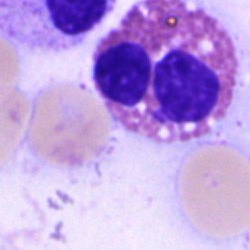

{"cell_type": "eosinophil"}